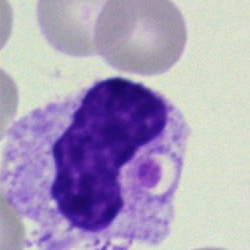

Specimen: bone marrow smear.
Morphological class: stab cell.